Bone marrow smear. 250×250 px: 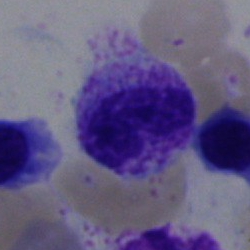

This is a band-form neutrophil.